Field centered on one cell; bone marrow aspirate smear; May-Grünwald-Giemsa stain: 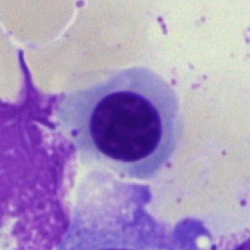

The cell shown is a normoblast.